Bone marrow aspirate smear
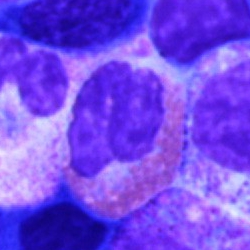

Specimen: bone marrow aspirate smear.
Cell: eosinophilic granulocyte.
Lineage: myeloid.